Bone marrow aspirate smear
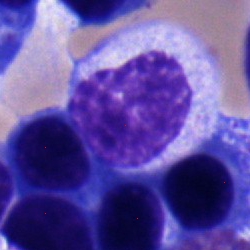

Q: What is shown here?
A: This is a myelocyte.